Bone marrow aspirate smear:
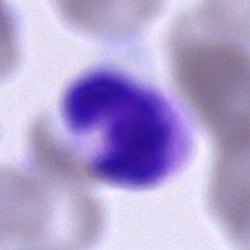

This is an unidentifiable cell.